Bone marrow aspirate smear · brightfield microscopy, 40× oil immersion — 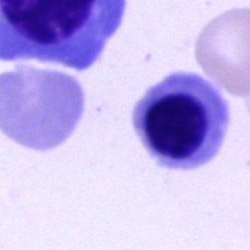 {"cell_type": "erythroblast", "lineage": "erythroid"}